Bone marrow smear.
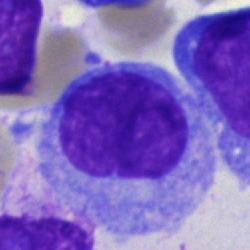Showing a blast.